Bone marrow aspirate smear:
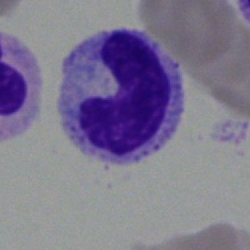

A neutrophil (band).